250 by 250 pixels · bone marrow aspirate smear.
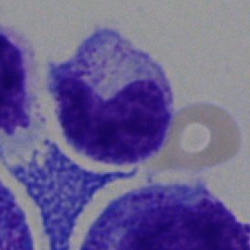
Q: What is shown here?
A: Metamyelocyte.